Bone marrow smear · 250 by 250 pixels.
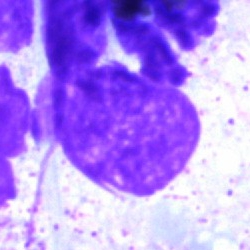Impression — artefact.